Bone marrow aspirate smear:
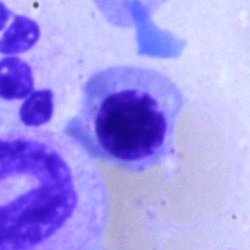

Morphology consistent with an erythroblast.